Bone marrow aspirate smear: 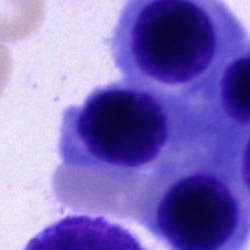
{"cell_type": "nucleated red cell", "lineage": "erythroid"}